40× oil immersion; bone marrow smear.
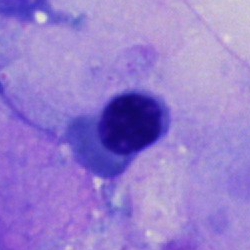
Nucleated red blood cell.